Bone marrow aspirate smear; 250 by 250 pixels:
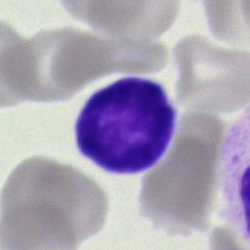Specimen: bone marrow aspirate smear.
Cell type: lymphocyte.
Lineage: lymphoid.